Bone marrow aspirate smear · brightfield, 40× oil-immersion objective · 250×250 px:
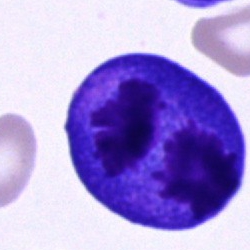

Classification: unidentifiable cell.